Bone marrow aspirate smear · May-Grünwald-Giemsa stain · single-cell crop — 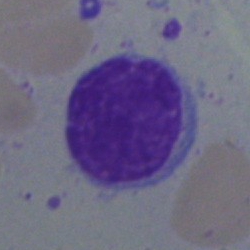

Specimen: bone marrow smear.
Cell: lymphocyte.